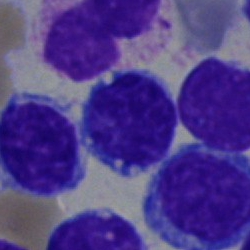 The cell shown is a lymphocyte.